Brightfield, 40× oil-immersion objective; May-Grünwald-Giemsa stain; bone marrow aspirate smear.
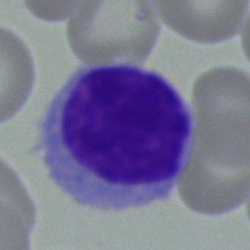

Lymphocyte.